Bone marrow smear: 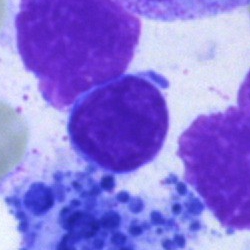

Morphology consistent with a lymphocyte.